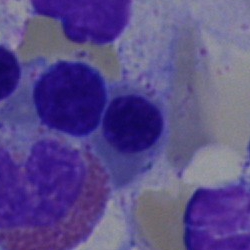 This is an eosinophilic granulocyte.